Bone marrow aspirate smear:
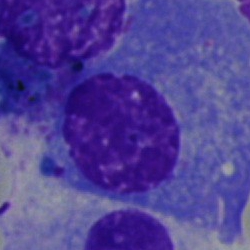

Morphological class = plasma cell.